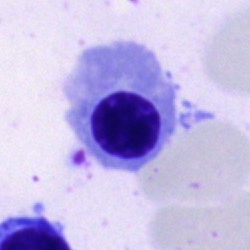 Morphology — nucleated red blood cell.